Peripheral blood smear
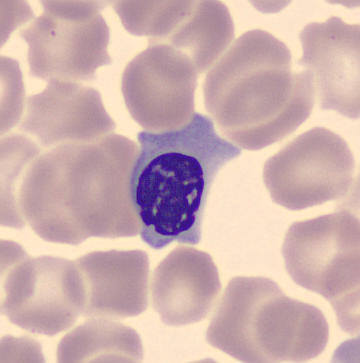Cell type: normoblast.